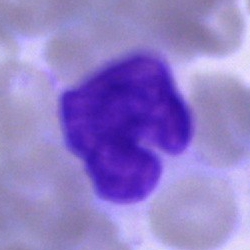Morphology → unidentifiable cell.